Brightfield, 40× oil-immersion objective; bone marrow aspirate smear:
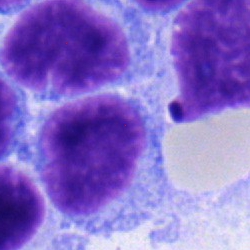
{"cell_type": "lymphocyte"}